Bone marrow smear — 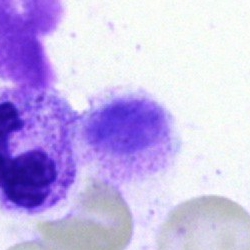 Impression — artifact.